Peripheral blood film
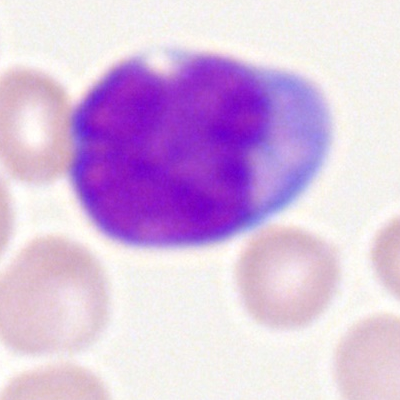 Specimen: peripheral blood smear.
Classification: myeloblast.
Lineage: myeloid.